Bone marrow aspirate smear; 250 by 250 pixels.
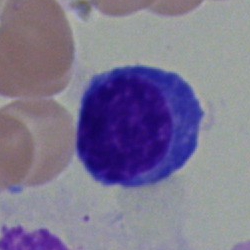Lymphocyte.